250×250 px. Bone marrow smear. 40× oil immersion:
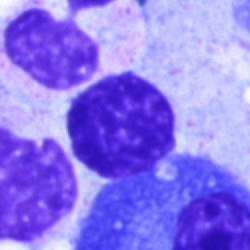Cell at the center identified as a lymphocyte.